Single-cell crop · bone marrow smear.
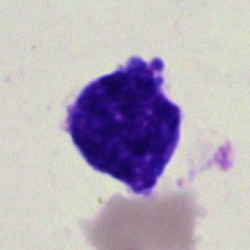 Cell type — blast.